May-Grünwald-Giemsa stain; bone marrow smear
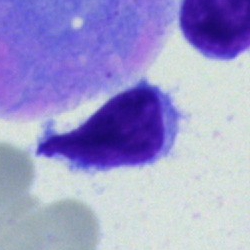
This is a lymphocyte.